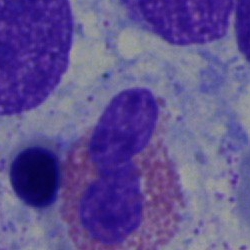
Cell type: eosinophil.